May-Grünwald-Giemsa stain. Bone marrow smear: 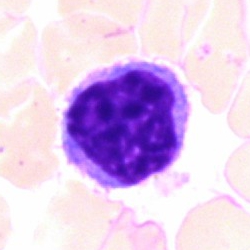

Cell type: lymphocyte.